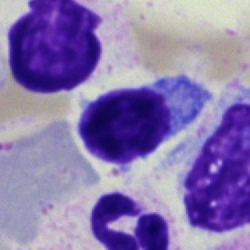 Morphological class: lymphocyte.